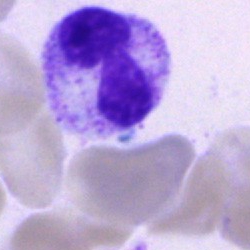 Morphology consistent with a segmented neutrophil.